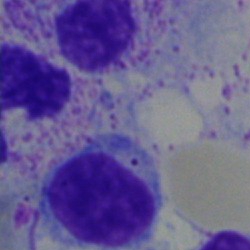

Bone marrow aspirate smear, cell at the center — lymphocyte.